40× oil immersion. Image size 250×250. Bone marrow aspirate smear: 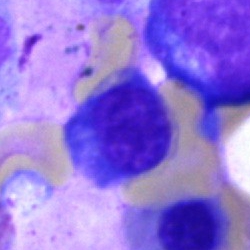

Nucleated red blood cell.